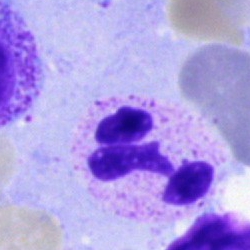Impression → segmented neutrophil.